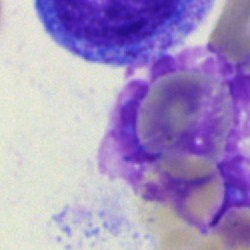 Cell type — artifact.